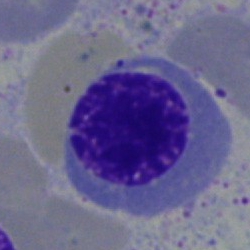
The cell shown is an erythroblast.